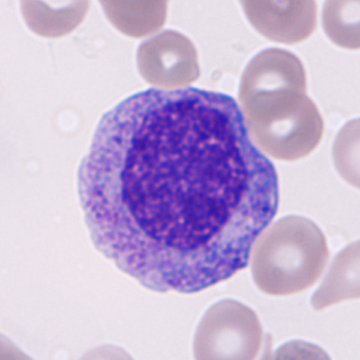May Grünwald-Giemsa stain · 360 by 360 pixels.
Specimen: peripheral blood smear.
Classification: immature granulocyte.
Lineage: myeloid.